Field centered on one cell · bone marrow smear · image size 250×250: 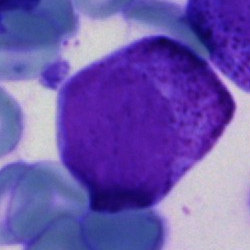 Cell — blast cell.